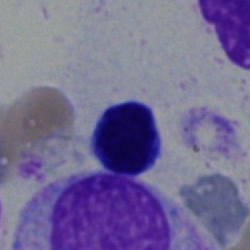
A lymphocyte on a bone marrow smear.